Bone marrow smear: 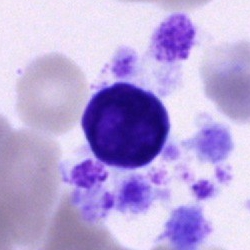

Specimen: bone marrow smear.
Cell: lymphocyte.